Bone marrow aspirate smear: 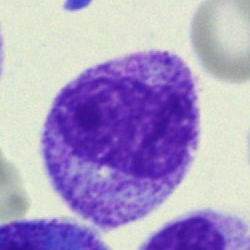

The cell shown is a myelocyte.